Peripheral blood smear. Romanowsky-type stain:
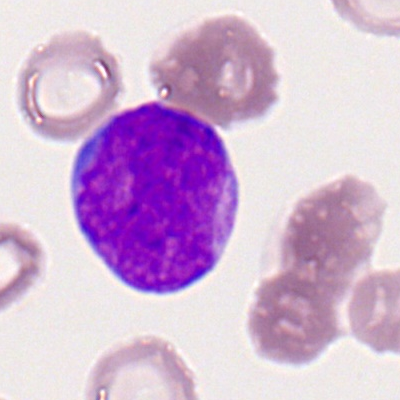 The cell shown is a myeloblast.